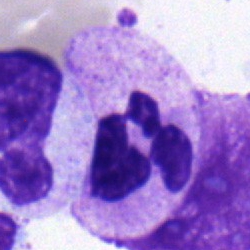Q: What type of cell is this?
A: Neutrophil (segmented).